Bone marrow aspirate smear: 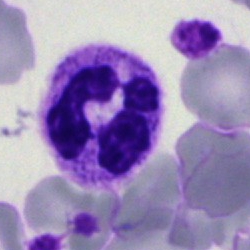Cell at the center identified as a polymorphonuclear neutrophil.